Peripheral blood film:
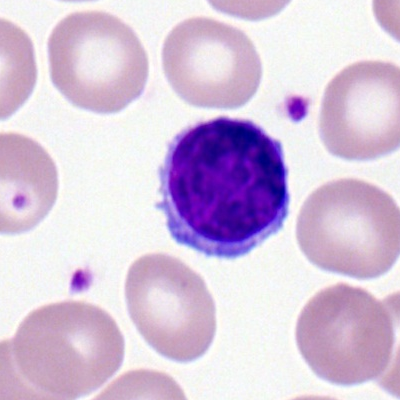 Classification: lymphocyte.